Peripheral blood smear · May-Grünwald-Giemsa-stained · 360×363: 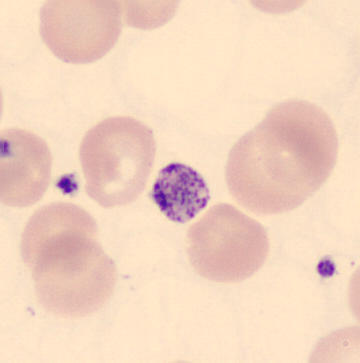Thrombocyte.